Peripheral blood smear:
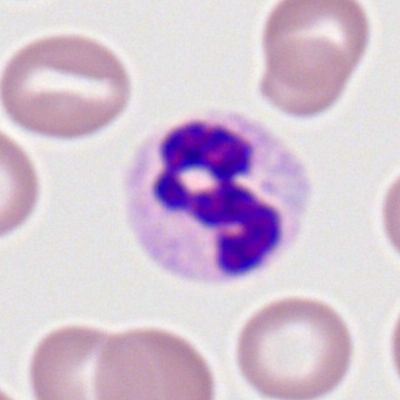

Morphology consistent with a polymorphonuclear neutrophil.